250×250; single-cell crop; bone marrow smear:
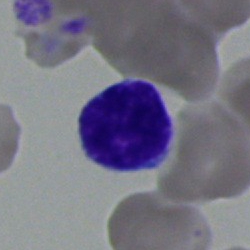
Showing a lymphocyte.